250×250 · bone marrow smear · 40× oil immersion:
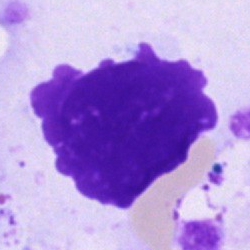Morphology — artifact.